Bone marrow aspirate smear. 250×250. Cell of interest centered in the field: 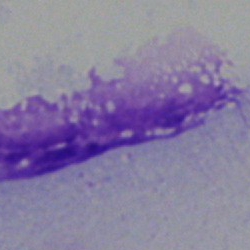
Cell type: artefact.